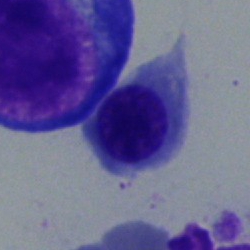
Specimen: bone marrow smear.
Cell: nucleated red blood cell.
Lineage: erythroid.